Bone marrow smear; Pappenheim-stained; 40× oil immersion
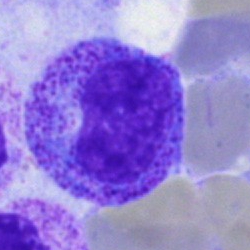Q: What type of cell is this?
A: This is a metamyelocyte.